MGG-stained; bone marrow aspirate smear.
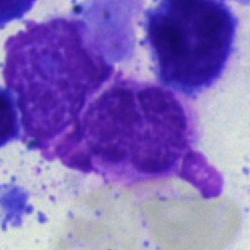
Specimen: bone marrow aspirate smear.
Cell type: artefact.